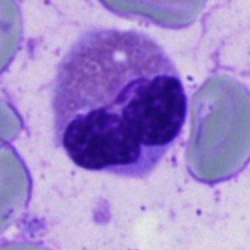

Q: What type of cell is this?
A: This is a neutrophil (segmented).